Single-cell crop · bone marrow aspirate smear:
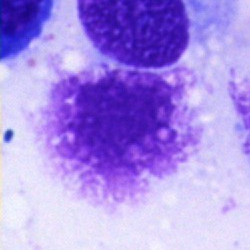 An artefact.